Bone marrow aspirate smear.
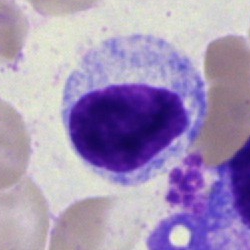
Cell at the center identified as a myelocyte.